Bone marrow aspirate smear; image size 250×250.
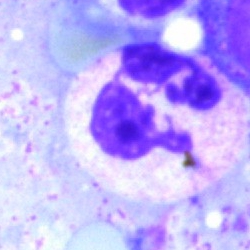 Impression — segmented neutrophil.